40× oil immersion; bone marrow smear.
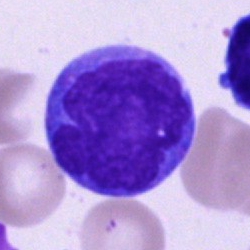

Q: What cell is this?
A: It is a monocyte.